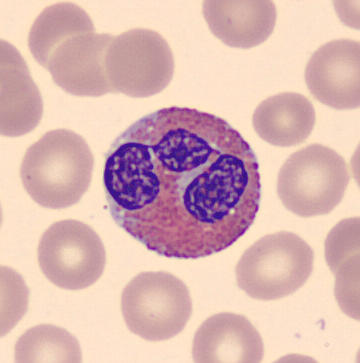 Classification: eosinophilic granulocyte.